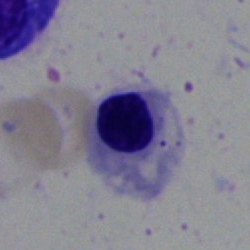

Bone marrow smear showing a normoblast.